Bone marrow smear: 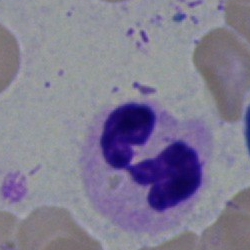

Showing a segmented neutrophil.